Single-cell crop · bone marrow aspirate smear: 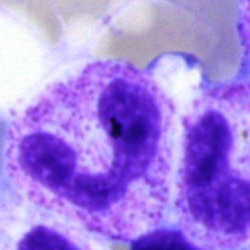 Classification = polymorphonuclear neutrophil.